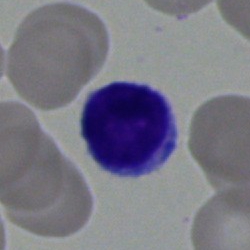
Q: What is the morphological classification of this cell?
A: Lymphocyte.